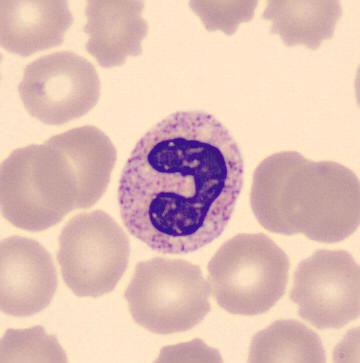
This is a band-form neutrophil.